Bone marrow smear:
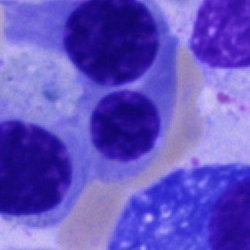 This is a normoblast.